Bone marrow smear.
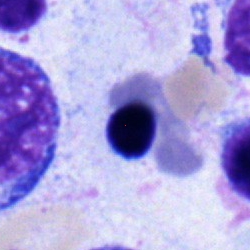

Morphology → nucleated red blood cell.